Bone marrow smear; 250×250:
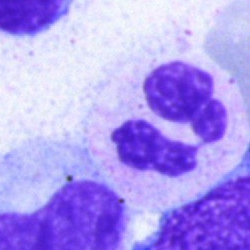The cell shown is a polymorphonuclear neutrophil.